Bone marrow aspirate smear.
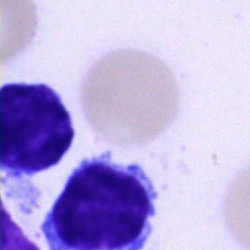
Cell type — lymphocyte.